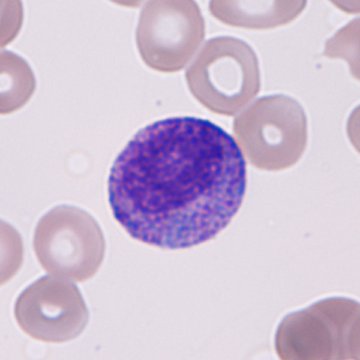
Cell type — immature granulocyte (promyelocyte, myelocyte or metamyelocyte).

Preparation: Peripheral blood film.